Bone marrow smear; cropped around one cell
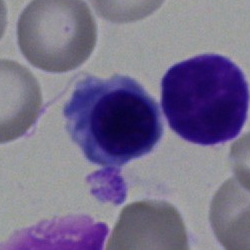
Q: Identify the cell.
A: It is an erythroblast.